Bone marrow smear. Image size 250×250 — 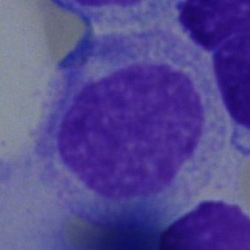

Q: What is shown here?
A: It is a monocyte.